Bone marrow smear.
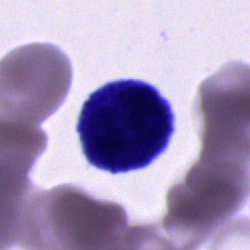

The classification is unidentifiable cell.